Single-cell crop; bone marrow smear:
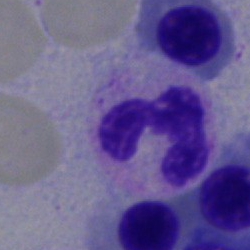Morphology consistent with a polymorphonuclear neutrophil.